Bone marrow aspirate smear — 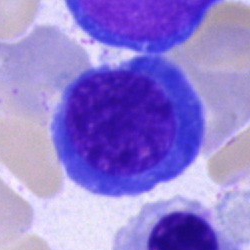{"cell_type": "nucleated red blood cell", "lineage": "erythroid"}